Bone marrow smear.
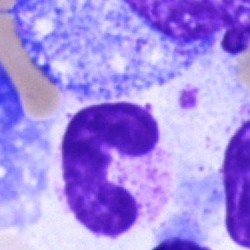 Classification = band-form neutrophil.